Bone marrow aspirate smear · May-Grünwald-Giemsa/Pappenheim stain — 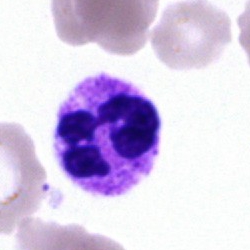 Showing a polymorphonuclear neutrophil.